Brightfield, 40× oil-immersion objective; bone marrow aspirate smear; cell of interest centered in the field:
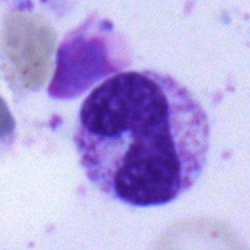 Classification: band neutrophil.